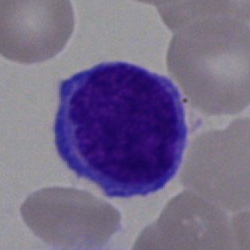 Classification = lymphocyte.